Bone marrow aspirate smear — 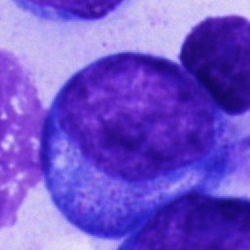 Cell type — blast.